Single-cell crop; bone marrow aspirate smear: 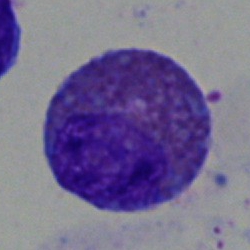

Classification = eosinophil.